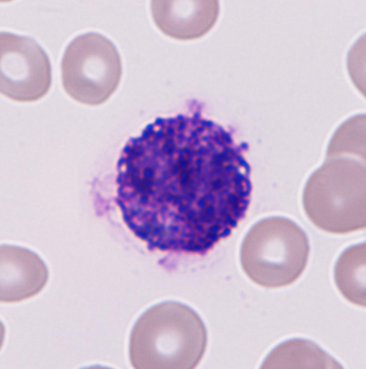

Cell: basophilic granulocyte.
Image size 366×369. Peripheral blood film.